MGG-stained. Bone marrow aspirate smear: 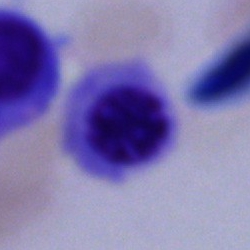

This is a nucleated red cell.